Image size 250×250; bone marrow aspirate smear:
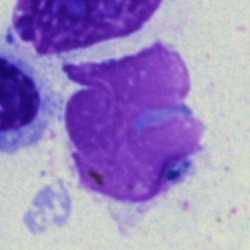 Q: What is shown here?
A: An artifact.